Bone marrow smear. Image size 250×250. MGG-stained.
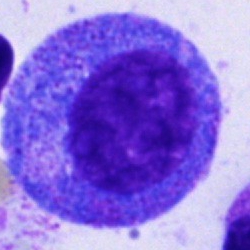
The cell shown is a progranulocyte.